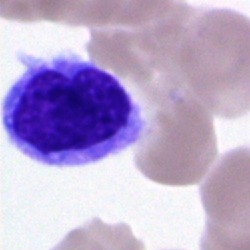 Specimen: bone marrow aspirate smear.
Cell: lymphocyte.
Lineage: lymphoid.